Bone marrow aspirate smear. May-Grünwald-Giemsa/Pappenheim stain:
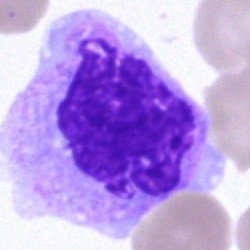

The cell shown is a monocyte.